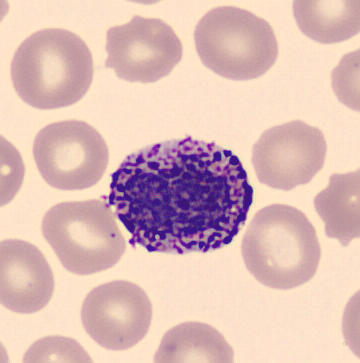

The cell type is basophil.